Peripheral blood smear:
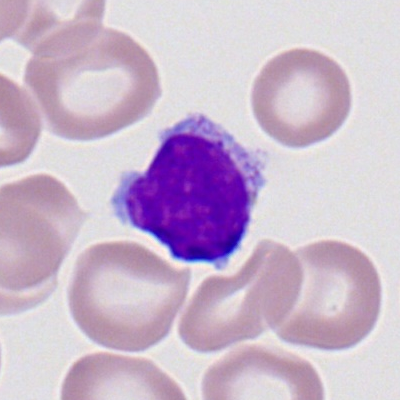

Cell type — lymphocyte.